Bone marrow smear · 250×250 px.
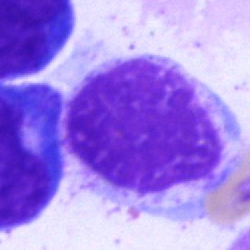

Specimen: bone marrow smear.
Cell type: artifact.